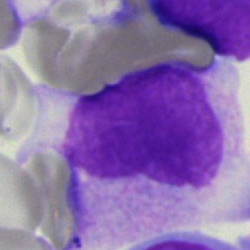 Cell type — blast cell.